Bone marrow smear
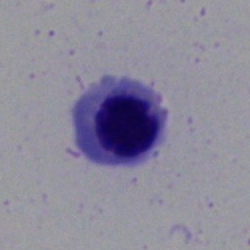
Q: What is shown here?
A: Nucleated red cell.